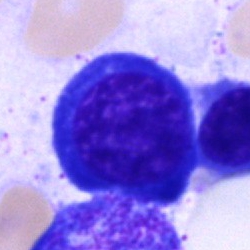
Morphology — nucleated red cell.